Peripheral blood smear:
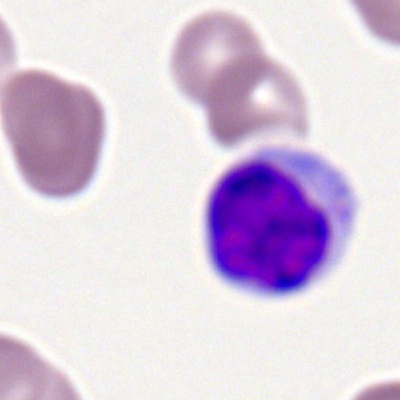Q: What cell is this?
A: It is a lymphocyte.